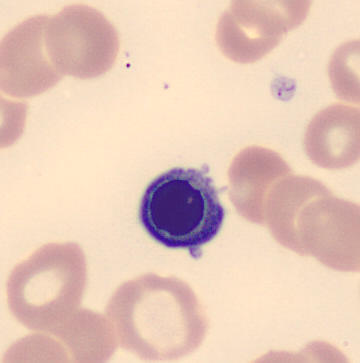Peripheral blood film. Showing a nucleated red cell.